Bone marrow smear — 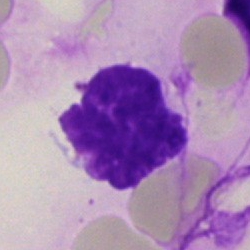
Cell type — artifact.